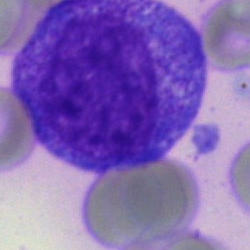Morphology consistent with a promyelocyte.